Peripheral blood smear — 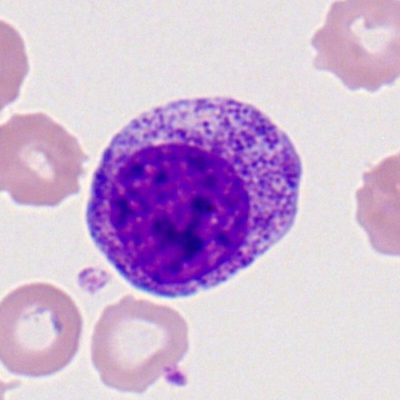 The cell shown is a myelocyte.